Image size 250×250. Bone marrow smear:
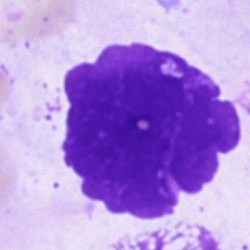 Q: What is shown here?
A: It is an artifact.